Bone marrow aspirate smear:
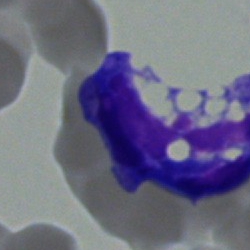 Specimen: bone marrow smear.
Cell: blast.